Bone marrow smear.
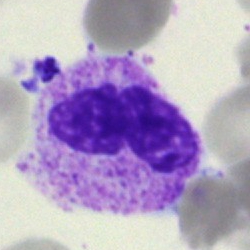
The cell shown is a band-form neutrophil.